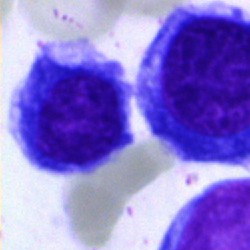
Specimen: bone marrow smear.
Morphological class: normoblast.